May-Grünwald-Giemsa/Pappenheim stain; bone marrow smear: 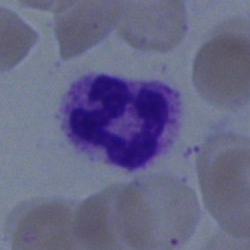Cell type = neutrophil (segmented).